Bone marrow smear
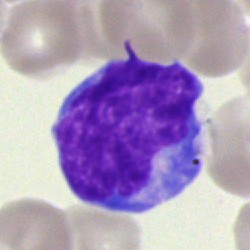

Blast.